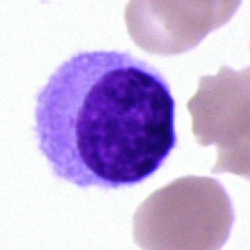

Q: What cell is this?
A: A hairy cell.